Bone marrow smear
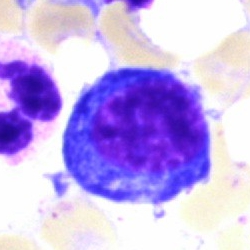Morphological class = nucleated red cell.